250×250 px; bone marrow aspirate smear
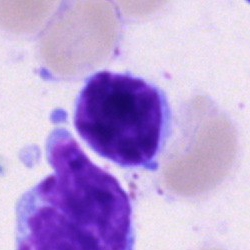 A lymphocyte.